Bone marrow aspirate smear. 250×250. 40× oil immersion
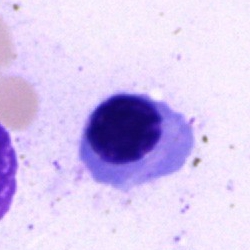

Cell — normoblast.